40× objective, oil immersion. Bone marrow aspirate smear: 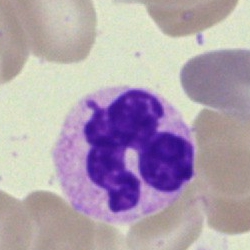
Showing a neutrophil (segmented).